Bone marrow aspirate smear · MGG-stained: 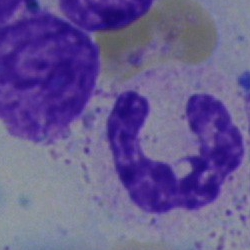

The cell shown is a neutrophil (segmented).